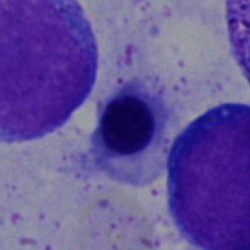 Morphology → normoblast.